Bone marrow aspirate smear; 40× objective, oil immersion; 250×250 px.
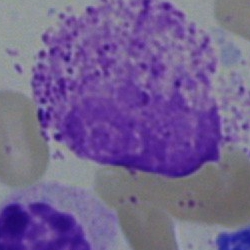Cell = myelocyte.